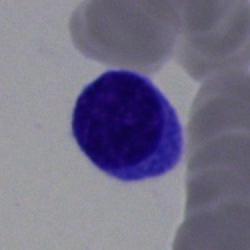
Bone marrow aspirate smear, cell at the center — lymphocyte.